Bone marrow aspirate smear; brightfield microscopy, 40× oil immersion.
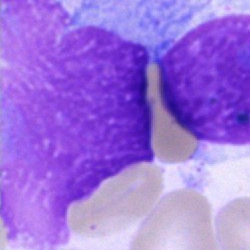Specimen: bone marrow aspirate smear.
Cell type: artifact.